Bone marrow aspirate smear. 250×250.
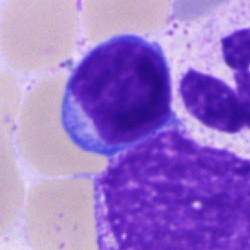 Morphology — lymphocyte.